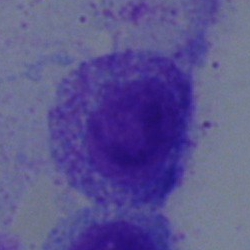 The cell type is myelocyte.